Bone marrow aspirate smear — 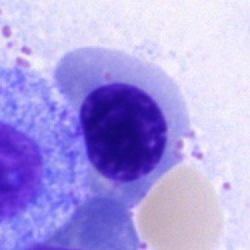
Showing a nucleated red cell.